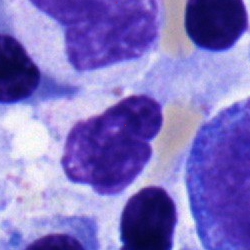
Single-cell crop from a bone marrow smear: polymorphonuclear neutrophil.